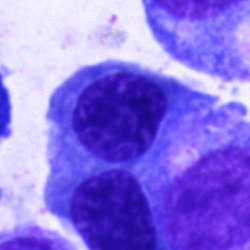

Cell type — normoblast.